Bone marrow aspirate smear:
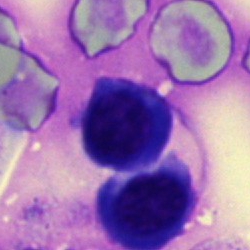The cell shown is a normoblast.